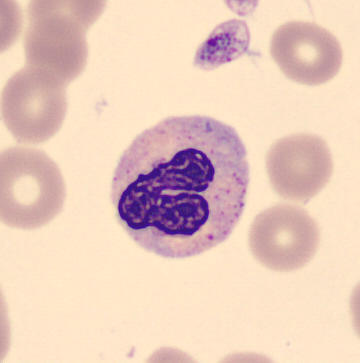
Preparation: Peripheral blood smear. Imaged on a CellaVision DM96 analyser.

Morphology consistent with a band neutrophil.